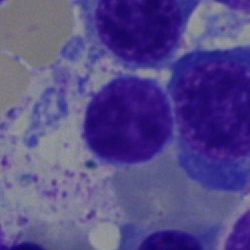 Single-cell crop from a bone marrow smear: lymphocyte.